250 by 250 pixels; bone marrow aspirate smear
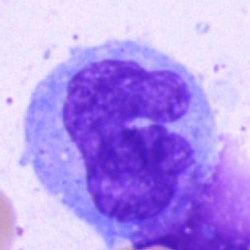

Q: What is shown here?
A: It is a monocyte.